Bone marrow smear: 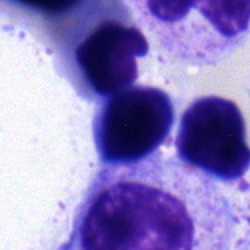 Specimen: bone marrow aspirate smear.
Cell type: lymphocyte.
Lineage: lymphoid.